Bone marrow aspirate smear — 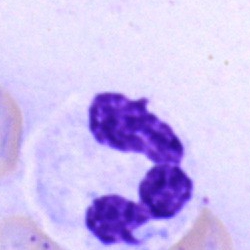Morphology consistent with a segmented neutrophil.